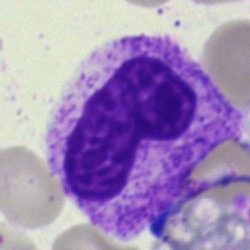 {"cell_type": "neutrophil (band)", "lineage": "myeloid"}